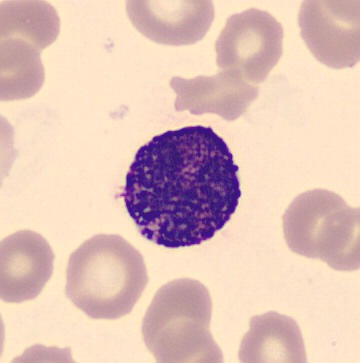Morphological class — basophil.
Preparation: Peripheral blood smear · 360×363 px.